Bone marrow aspirate smear: 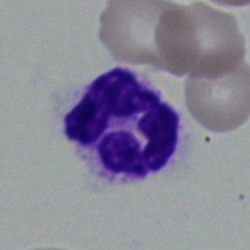 Q: What type of cell is this?
A: Segmented neutrophil.